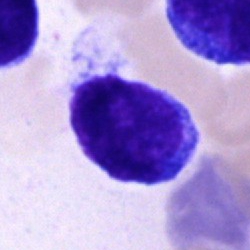
A blast cell on a bone marrow smear.